40× oil immersion; bone marrow smear — 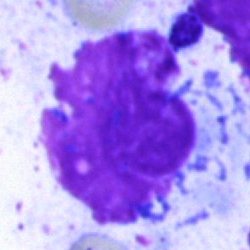
The cell shown is an artefact.